Bone marrow smear
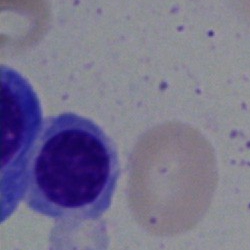

Cell type = erythroblast.